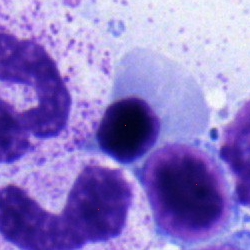

Specimen: bone marrow aspirate smear.
Classification: nucleated red cell.
Lineage: erythroid.